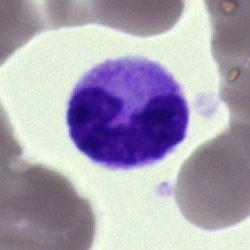 Specimen: bone marrow smear.
Morphological class: polymorphonuclear neutrophil.
Lineage: myeloid.